Bone marrow smear — 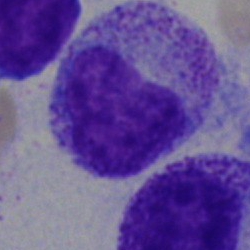

Specimen: bone marrow aspirate smear.
Cell: myelocyte.